Bone marrow aspirate smear; brightfield, 40× oil-immersion objective; May-Grünwald-Giemsa stain: 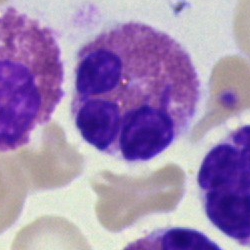
Q: Which cell type is shown here?
A: An eosinophil.